Bone marrow smear — 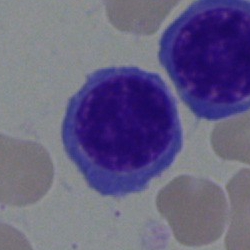

Morphology consistent with an erythroblast.